MGG-stained; bone marrow aspirate smear; field centered on one cell:
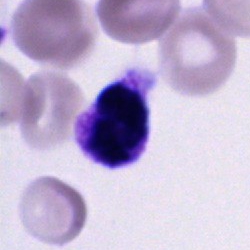 An unidentifiable cell.